Bone marrow smear · cell of interest centered in the field:
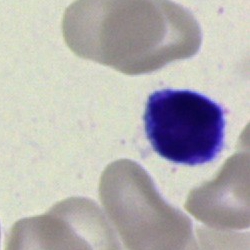 Cell — lymphocyte.